Bone marrow aspirate smear.
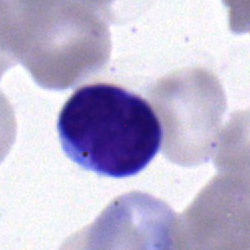This is a lymphocyte.